Bone marrow smear — 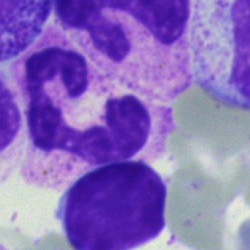Cell at the center identified as a segmented neutrophil.